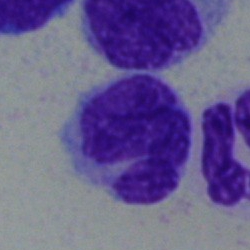
Q: Identify the cell.
A: Monocyte.